Bone marrow smear: 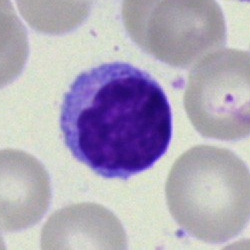

Morphological class: lymphocyte.